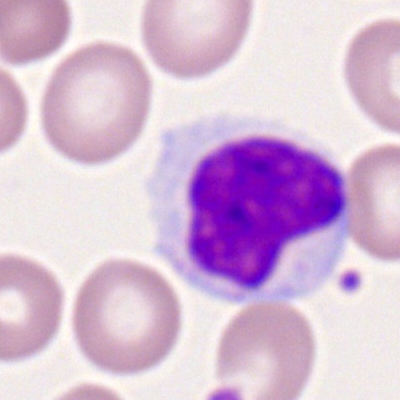Specimen: peripheral blood smear.
Cell type: typical lymphocyte.